Bone marrow aspirate smear.
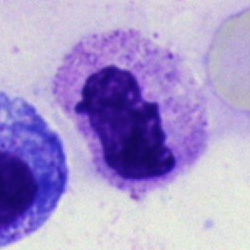Showing a neutrophil (segmented).